Bone marrow aspirate smear · 40× objective, oil immersion · Pappenheim-stained — 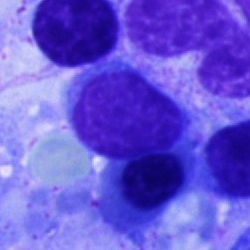
Specimen: bone marrow smear.
Classification: lymphocyte.
Lineage: lymphoid.